Bone marrow smear.
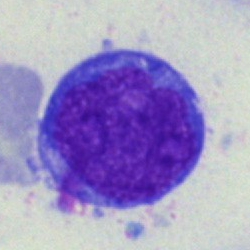 Impression → blast.